Bone marrow aspirate smear; May-Grünwald-Giemsa/Pappenheim stain; 40× oil immersion.
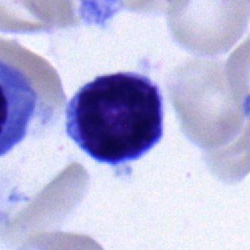 Morphological class = lymphocyte.